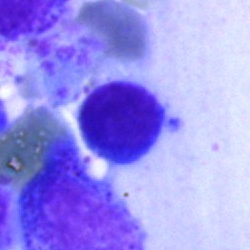
Bone marrow aspirate smear, cell at the center — lymphocyte.